Peripheral blood film · 100× oil immersion, 14.14 px/µm · 400 by 400 pixels: 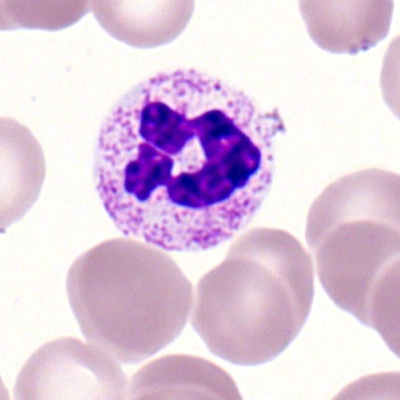 Specimen: peripheral blood smear.
Classification: neutrophil (segmented).
Lineage: myeloid.